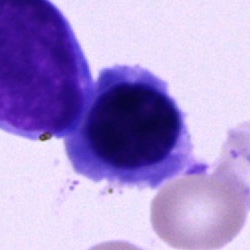
Cell type — erythroblast.